Bone marrow aspirate smear. 40× objective, oil immersion. May-Grünwald-Giemsa stain:
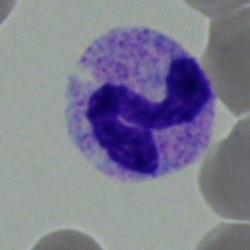 The cell is segmented neutrophil.